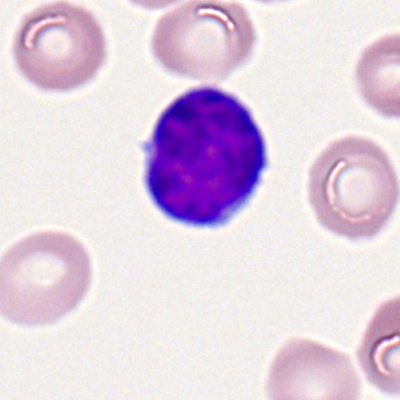

Morphology → lymphocyte.